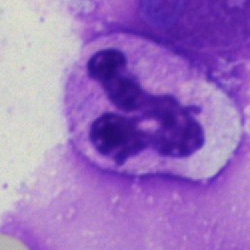 A polymorphonuclear neutrophil on a bone marrow smear.